Bone marrow aspirate smear: 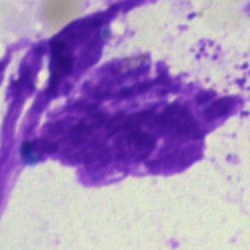 Q: What is shown here?
A: An artefact.